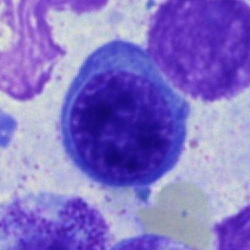
Q: What is the morphological classification of this cell?
A: Nucleated red cell.